Bone marrow aspirate smear.
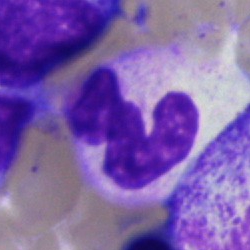
Specimen: bone marrow aspirate smear.
Morphological class: segmented neutrophil.